Bone marrow aspirate smear.
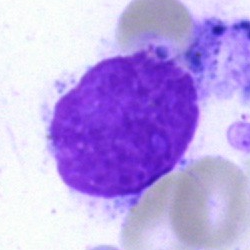 Morphology → artefact.